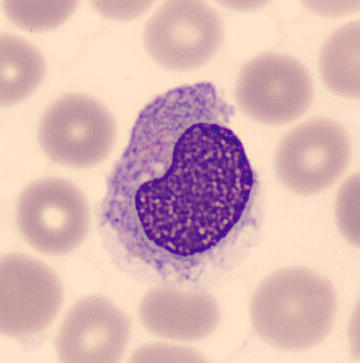 Cell type — monocyte.